May-Grünwald-Giemsa stain. Bone marrow aspirate smear. Brightfield microscopy, 40× oil immersion.
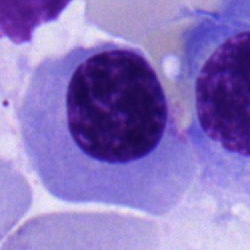

This is a normoblast.